Bone marrow aspirate smear: 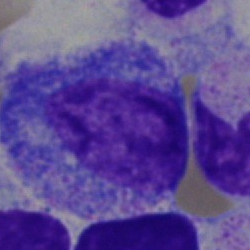

The cell shown is a progranulocyte.